Brightfield, 100× oil-immersion objective; peripheral blood smear:
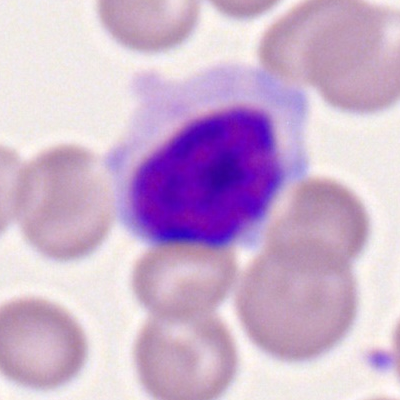

Specimen: peripheral blood film.
Morphological class: lymphocyte.
Lineage: lymphoid.